Cropped around one cell. Bone marrow smear
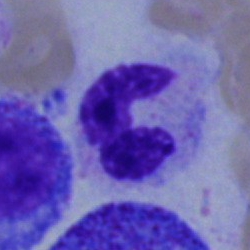
Specimen: bone marrow smear.
Cell type: neutrophil (segmented).
Lineage: myeloid.